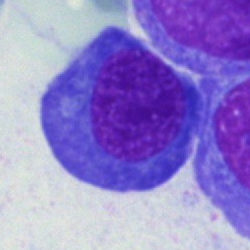Classification = nucleated red blood cell.